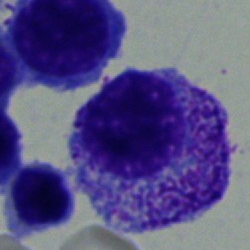
This is a myelocyte.